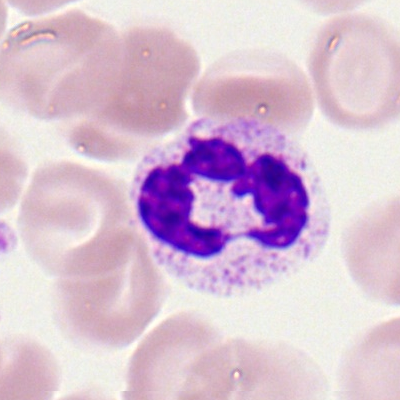
{"cell_type": "segmented neutrophil"}